Bone marrow aspirate smear. Field centered on one cell. 40× oil immersion:
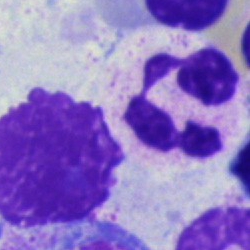

This is a neutrophil (segmented).